Peripheral blood film; single-cell crop: 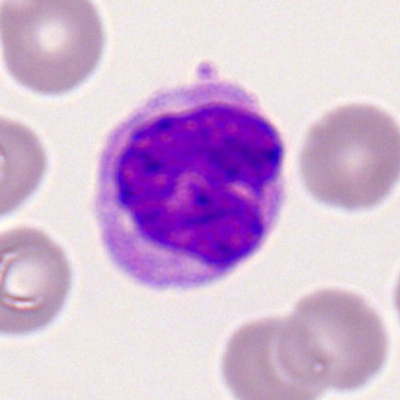Specimen: peripheral blood film.
Cell: stab cell.